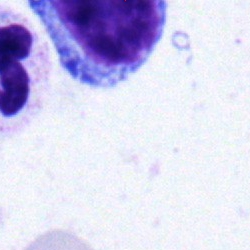
Lymphocyte.